Brightfield microscopy, 40× oil immersion. Bone marrow aspirate smear. Pappenheim-stained.
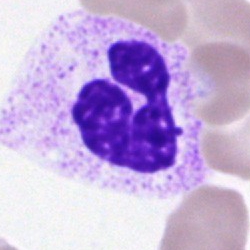
Specimen: bone marrow aspirate smear.
Cell: polymorphonuclear neutrophil.
Lineage: myeloid.